Brightfield, 40× oil-immersion objective. Bone marrow aspirate smear
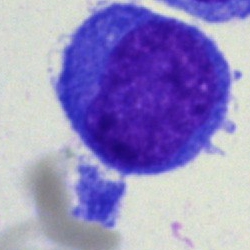
Q: What is the morphological classification of this cell?
A: It is a blast.